Single-cell crop · bone marrow smear — 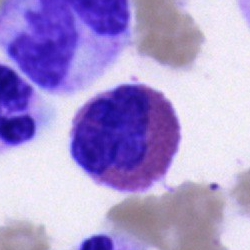Morphology — eosinophil.